Bone marrow aspirate smear: 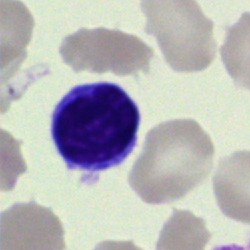 A lymphocyte.